Bone marrow smear. 250×250. Cell of interest centered in the field:
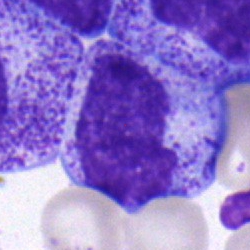
Impression — metamyelocyte.